Bone marrow aspirate smear.
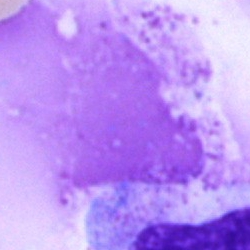This is an artifact.